Bone marrow smear
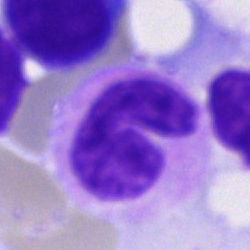Specimen: bone marrow smear.
Cell type: polymorphonuclear neutrophil.
Lineage: myeloid.